Bone marrow smear:
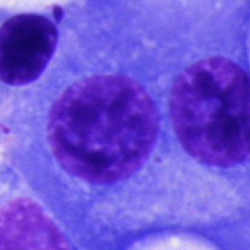
Cell type = plasmacyte.